Bone marrow aspirate smear. Cell of interest centered in the field: 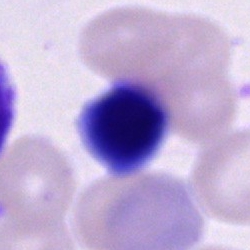
Unidentifiable cell.